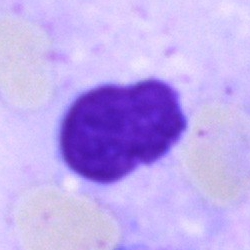

Q: What is shown here?
A: It is an artefact.